Bone marrow aspirate smear: 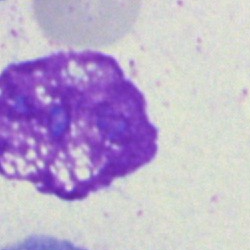

Cell type — artefact.